MGG-stained; bone marrow smear; single-cell crop: 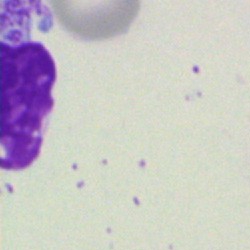Specimen: bone marrow aspirate smear.
Cell: artefact.